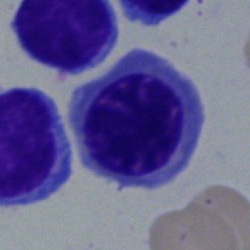

Q: What type of cell is this?
A: Normoblast.